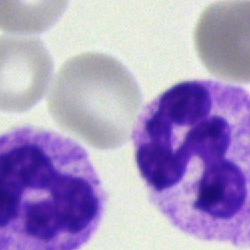Specimen: bone marrow smear.
Morphological class: neutrophil (segmented).